Bone marrow aspirate smear:
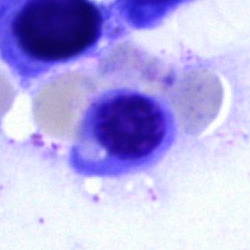
Cell type — erythroblast.